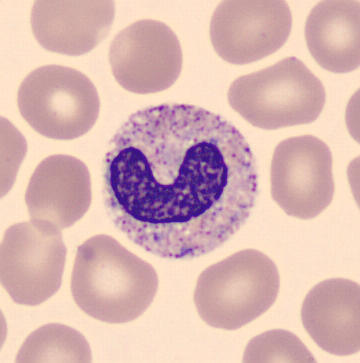
Peripheral blood film.
A neutrophil (band).